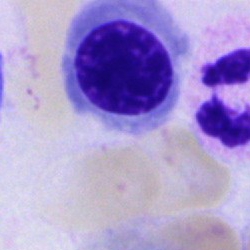Morphology — erythroblast.